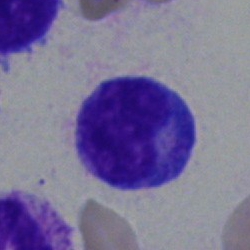Q: What type of cell is this?
A: A lymphocyte.